Bone marrow aspirate smear · MGG-stained.
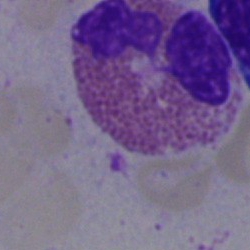Morphology → eosinophil.